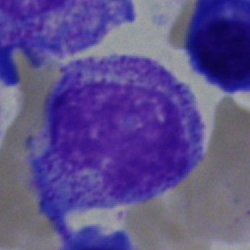 A myelocyte.